250 by 250 pixels · 40× objective, oil immersion · bone marrow smear: 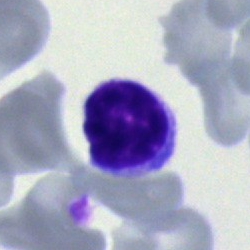 Morphology consistent with a lymphocyte.